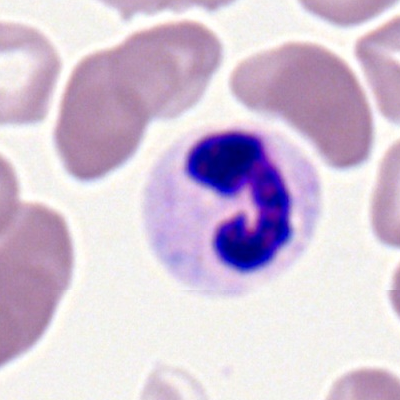 {"cell_type": "polymorphonuclear neutrophil", "lineage": "myeloid"}